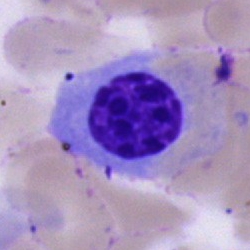

Cell: erythroblast.